Bone marrow aspirate smear
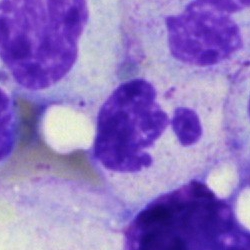

Cell — polymorphonuclear neutrophil.